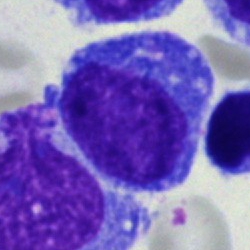Specimen: bone marrow aspirate smear.
Morphological class: blast cell.